Bone marrow aspirate smear:
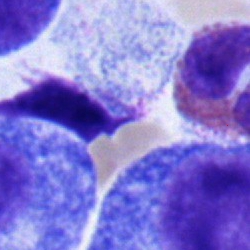
Morphological class — eosinophil.